250 by 250 pixels · bone marrow smear.
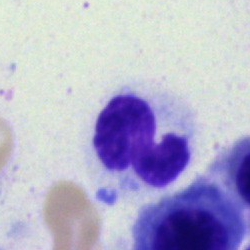

Classification = polymorphonuclear neutrophil.